Cell of interest centered in the field · bone marrow smear — 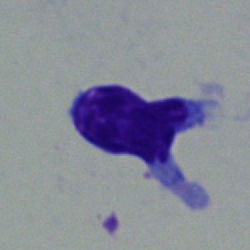

Q: Which cell type is shown here?
A: This is a lymphocyte.